Bone marrow smear; 250 by 250 pixels; 40× objective, oil immersion.
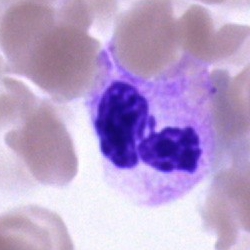Morphological class — segmented neutrophil.